Cell of interest centered in the field · 40× objective, oil immersion · bone marrow smear: 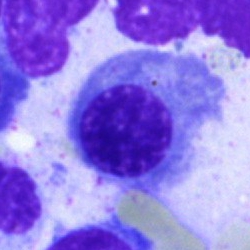Morphological class — nucleated red blood cell.